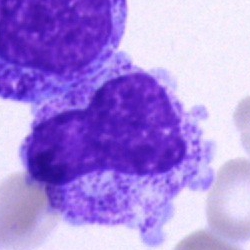 Classification: artefact.